Bone marrow aspirate smear: 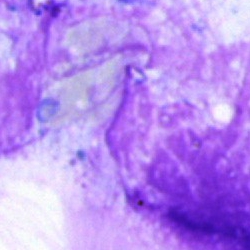

Q: What is shown here?
A: An artifact.